Bone marrow aspirate smear · cropped around one cell · 40× oil immersion.
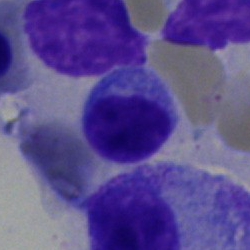Classification = lymphocyte.